Bone marrow smear — 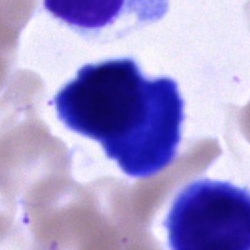Morphology consistent with a plasma cell.